Bone marrow smear; 250×250; Pappenheim-stained
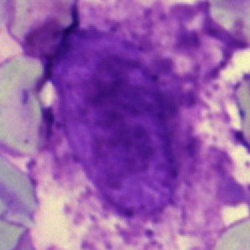 This is an artifact.